Bone marrow aspirate smear; 40× oil immersion
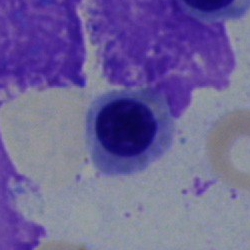Showing a myelocyte.